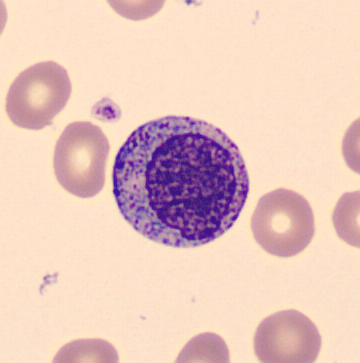 Acquisition: Peripheral blood smear.

Morphological class = myelocyte.